Single-cell crop; bone marrow smear
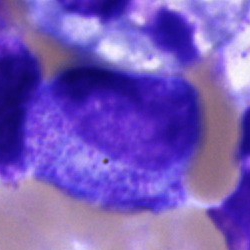Cell type — promyelocyte.